Image size 250×250. Bone marrow smear. Brightfield, 40× oil-immersion objective — 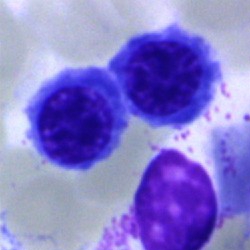

Specimen: bone marrow smear.
Cell: erythroblast.
Lineage: erythroid.